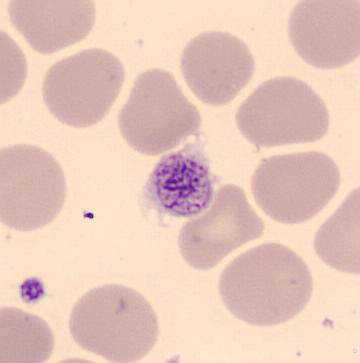
Peripheral blood smear showing a platelet (thrombocyte).